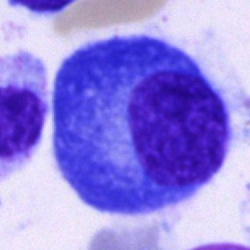
Specimen: bone marrow smear.
Classification: plasmacyte.